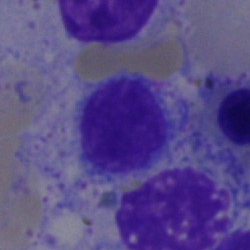Cell — lymphocyte.